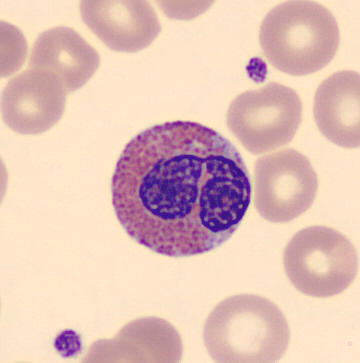Peripheral blood film. Showing an eosinophilic granulocyte.